Bone marrow smear; single-cell crop
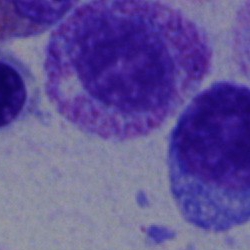
The cell shown is a myelocyte.